Bone marrow aspirate smear: 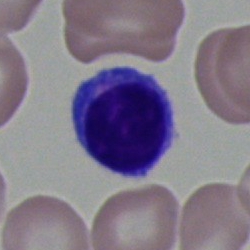
A lymphocyte.